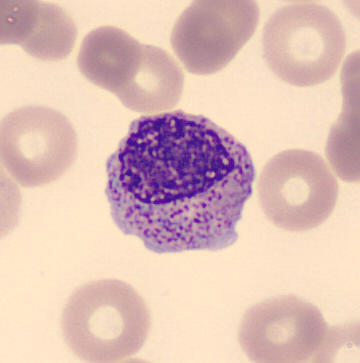A myelocyte.
Peripheral blood smear.